Bone marrow smear.
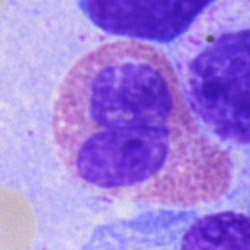 Cell — eosinophil.